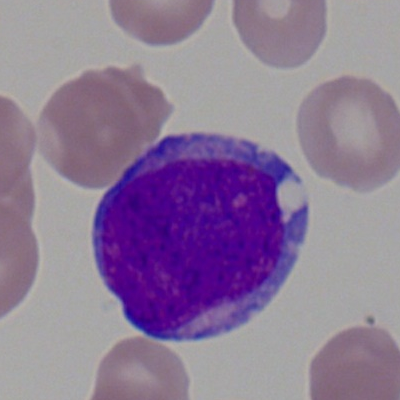The morphological class is myeloid blast.